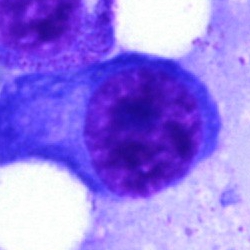 Impression — plasmacyte.